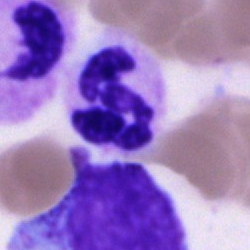 {"cell_type": "segmented neutrophil", "lineage": "myeloid"}